Bone marrow smear — 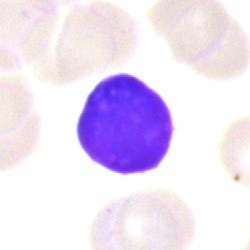

Impression — artifact.